Bone marrow smear; MGG-stained:
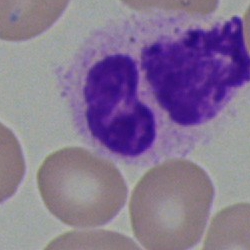

This is a segmented neutrophil.